Bone marrow aspirate smear:
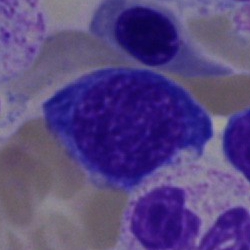
Q: What cell is this?
A: This is a normoblast.